CellaVision DM96 digital cell image · peripheral blood film:
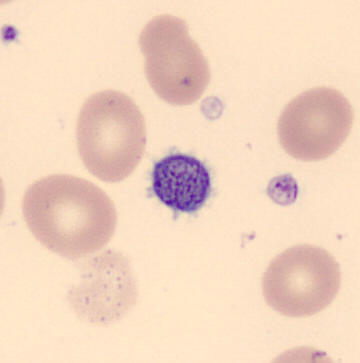
Specimen: peripheral blood smear.
Cell type: platelet.